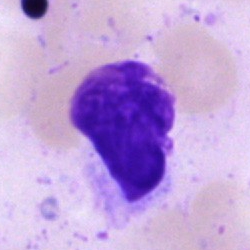

Q: What is shown here?
A: Artefact.